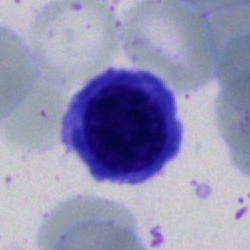
Cell — erythroblast.